Bone marrow aspirate smear:
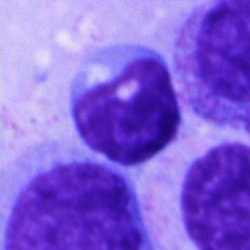 Q: What is shown here?
A: Lymphocyte.